Bone marrow aspirate smear; cropped around one cell.
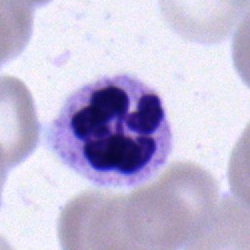Showing a polymorphonuclear neutrophil.